Bone marrow aspirate smear. Field centered on one cell. May-Grünwald-Giemsa/Pappenheim stain.
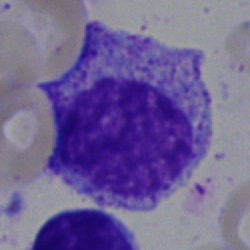Specimen: bone marrow smear.
Classification: myelocyte.
Lineage: myeloid.